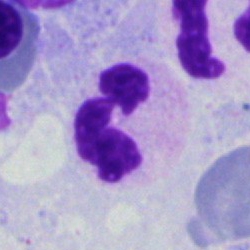

Morphology consistent with a segmented neutrophil.